Bone marrow smear: 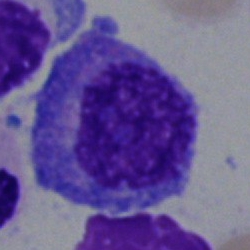

The cell type is promyelocyte.